Peripheral blood film — 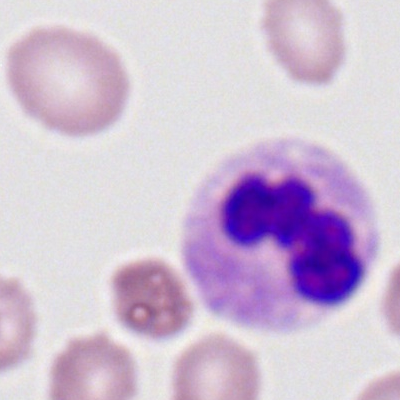 The cell type is neutrophil (segmented).